Bone marrow aspirate smear.
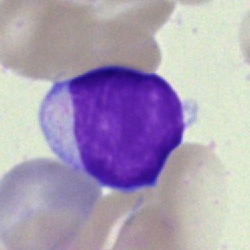Showing a lymphocyte.